Bone marrow smear; field centered on one cell.
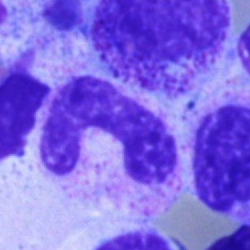
The classification is neutrophil (band).